Cell of interest centered in the field. Bone marrow smear. MGG-stained — 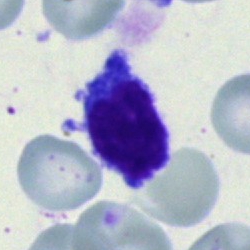Specimen: bone marrow smear.
Cell type: lymphocyte.
Lineage: lymphoid.